400×400 px; peripheral blood film — 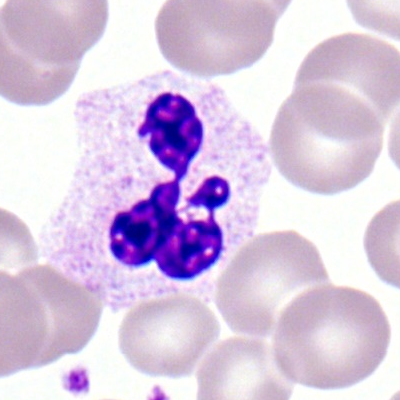
Neutrophil (segmented).